Bone marrow smear. Brightfield, 40× oil-immersion objective:
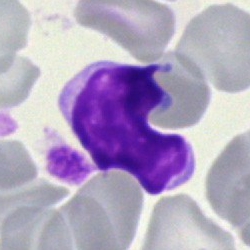Specimen: bone marrow aspirate smear.
Cell type: lymphocyte.
Lineage: lymphoid.